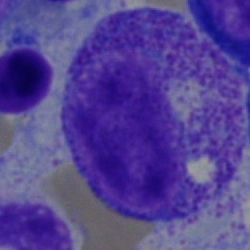Morphology consistent with a myelocyte.